Bone marrow aspirate smear:
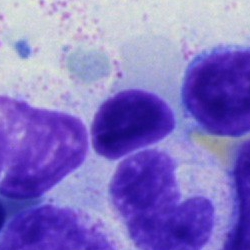Morphology consistent with a normoblast.